May-Grünwald-Giemsa/Pappenheim stain · bone marrow smear:
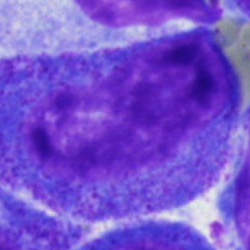

Specimen: bone marrow smear.
Classification: promyelocyte.
Lineage: myeloid.